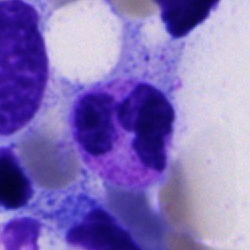 Morphological class: neutrophil (segmented).